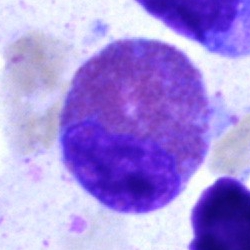

Specimen: bone marrow aspirate smear.
Morphological class: eosinophil.
Lineage: myeloid.